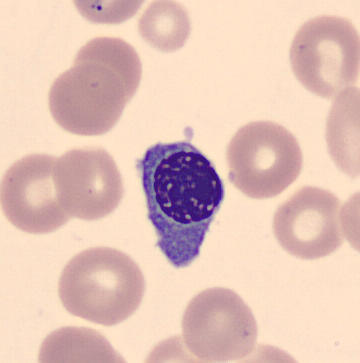
Q: What is the morphological classification of this cell?
A: It is a nucleated red blood cell.

Peripheral blood film · CellaVision DM96.